Bone marrow aspirate smear; Pappenheim-stained.
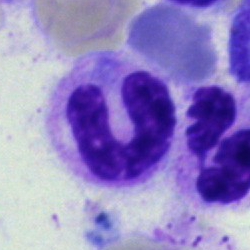

Morphology consistent with a band neutrophil.